Bone marrow smear · 250×250 px: 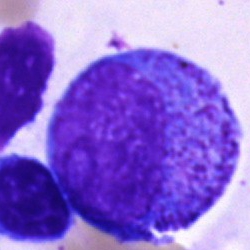
Q: What cell is this?
A: This is a promyelocyte.